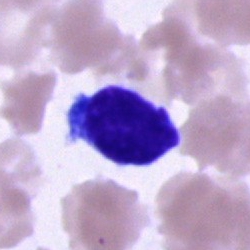Cell type: lymphocyte.